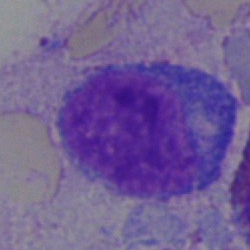The cell type is blast.